Bone marrow aspirate smear — 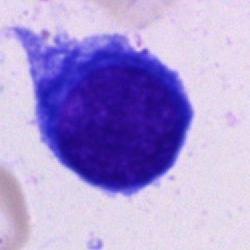
Classification — nucleated red cell.